Bone marrow smear — 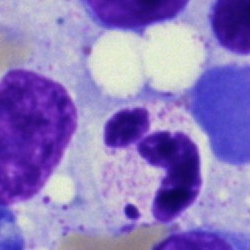
Morphology → neutrophil (segmented).